Bone marrow aspirate smear. Single-cell crop: 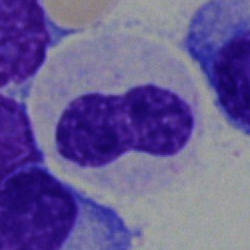
Impression → neutrophil (band).